Peripheral blood smear · MGG stain · 360×363 px.
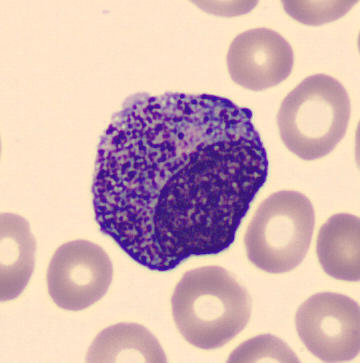 Q: What is this?
A: A progranulocyte.